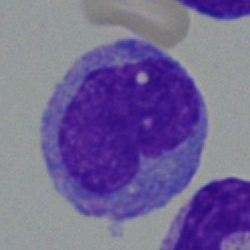 Showing a monocyte.